Bone marrow aspirate smear; 40× objective, oil immersion; MGG-stained
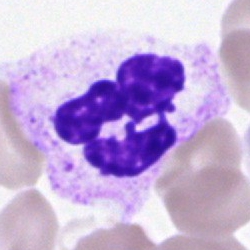

Polymorphonuclear neutrophil.